Bone marrow aspirate smear: 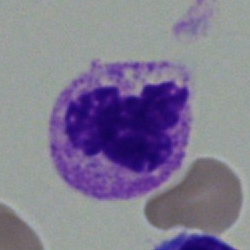Specimen: bone marrow aspirate smear.
Cell type: segmented neutrophil.
Lineage: myeloid.